Bone marrow aspirate smear: 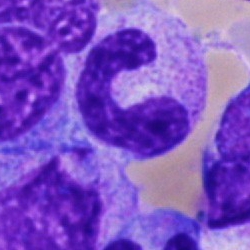

Cell at the center identified as a band-form neutrophil.